40× oil immersion; bone marrow aspirate smear:
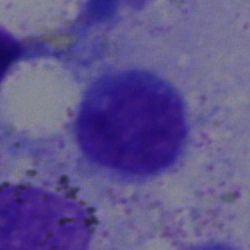

Morphology consistent with a lymphocyte.